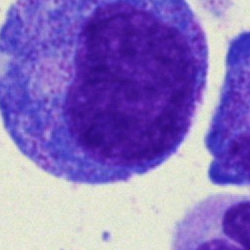
Specimen: bone marrow smear.
Classification: promyelocyte.
Lineage: myeloid.